40× oil immersion · bone marrow aspirate smear:
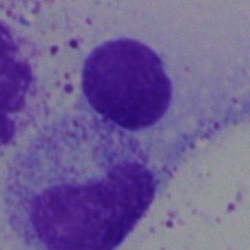This is a lymphocyte.